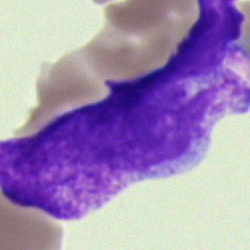 The cell shown is a blast.